Bone marrow aspirate smear — 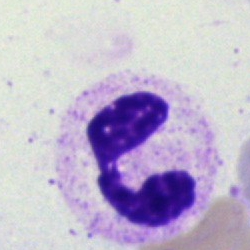 Classification: neutrophil (segmented).